Bone marrow aspirate smear; 250 by 250 pixels; MGG-stained: 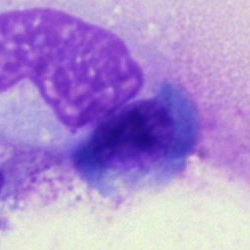
Cell: nucleated red blood cell.